Bone marrow smear.
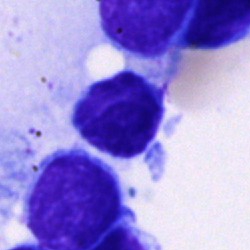Cell — lymphocyte.